Bone marrow aspirate smear. 250×250: 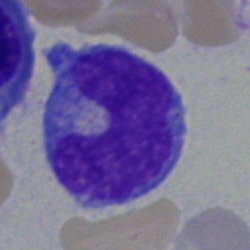Cell at the center identified as a monocyte.